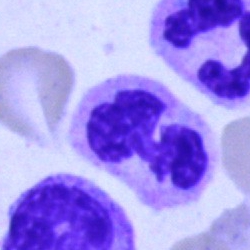Morphological class = polymorphonuclear neutrophil.